Peripheral blood smear. 400×400 px. Brightfield, 100× oil-immersion objective — 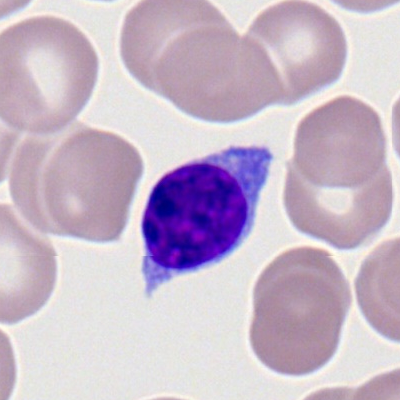
Cell type = typical lymphocyte.